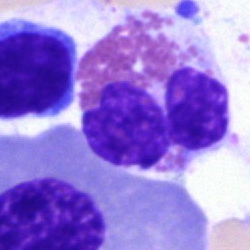
Specimen: bone marrow aspirate smear.
Cell: eosinophilic granulocyte.